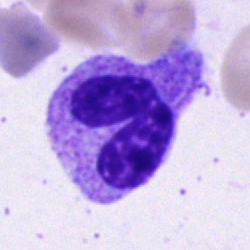This is a segmented neutrophil.